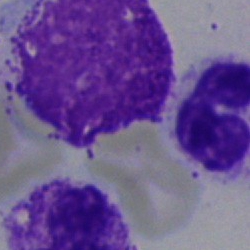

Q: What is shown here?
A: Artefact.